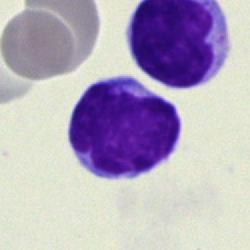

Morphology → lymphocyte.